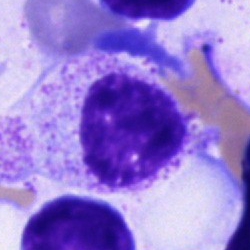

Single-cell crop from a bone marrow smear: unidentifiable cell.